Peripheral blood film. M8 digital microscope (Precipoint), 100× oil immersion
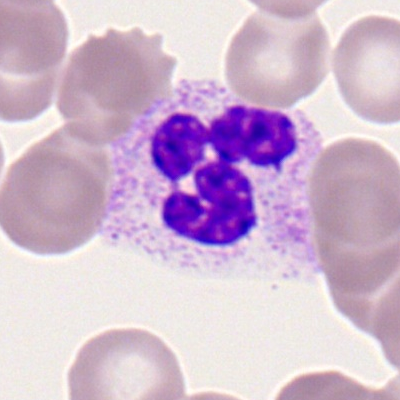
Specimen: peripheral blood smear.
Morphological class: polymorphonuclear neutrophil.
Lineage: myeloid.